Bone marrow smear; brightfield, 40× oil-immersion objective; field centered on one cell
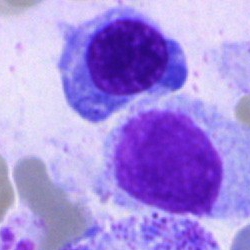Q: Identify the cell.
A: An erythroblast.